40× objective, oil immersion; bone marrow aspirate smear.
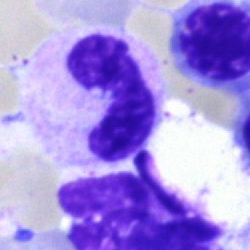

Cell at the center identified as a band neutrophil.